Bone marrow aspirate smear; MGG-stained — 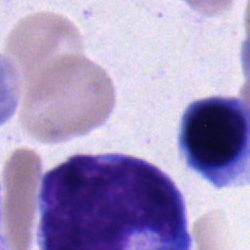

Specimen: bone marrow smear.
Morphological class: nucleated red blood cell.
Lineage: erythroid.